Bone marrow smear — 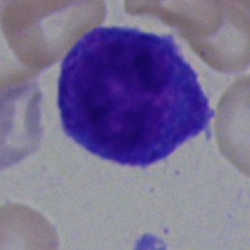 The cell shown is a promyelocyte.